Bone marrow aspirate smear. Brightfield microscopy, 40× oil immersion — 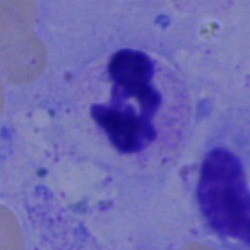

The cell is neutrophil (segmented).